Bone marrow smear:
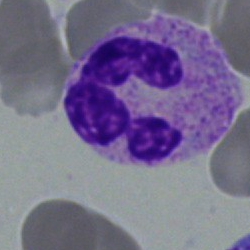
Morphological class = neutrophil (segmented).